May-Grünwald-Giemsa/Pappenheim stain · bone marrow smear · 40× oil immersion
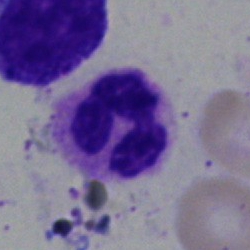
Showing a neutrophil (segmented).